Bone marrow aspirate smear: 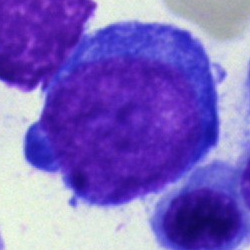The cell is pronormoblast.